Bone marrow smear; cropped around one cell: 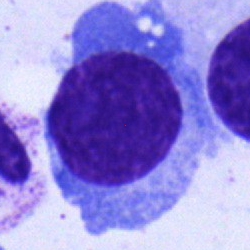

Q: Identify the cell.
A: This is a nucleated red blood cell.